Bone marrow smear.
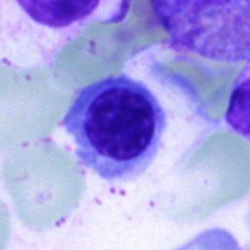 Normoblast.